Peripheral blood smear — 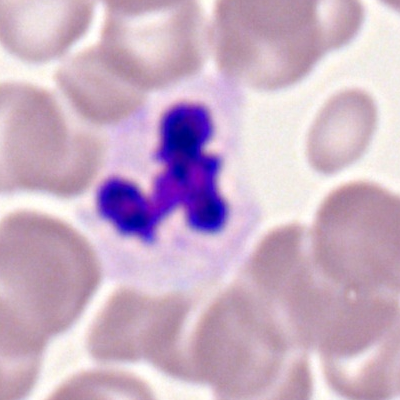

Cell: neutrophil (segmented).